Bone marrow smear.
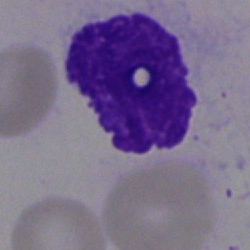 The cell is artefact.